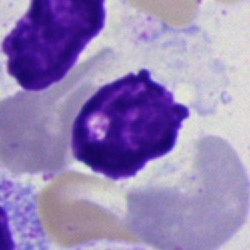
The cell is artifact.